Bone marrow aspirate smear — 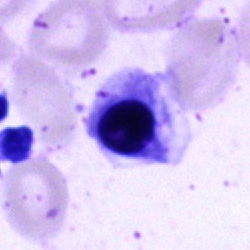 Cell = erythroblast.